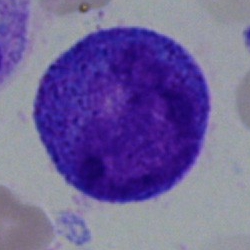

The cell shown is a promyelocyte.